Peripheral blood smear:
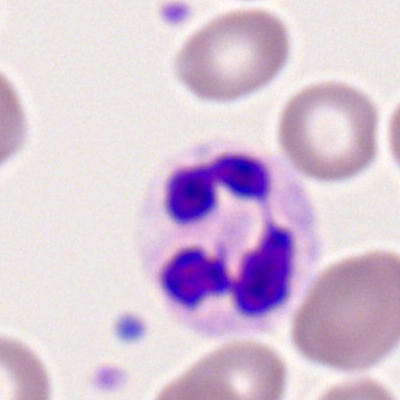 Cell: neutrophil (segmented).